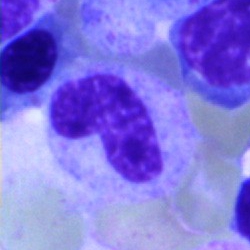Cell type: band neutrophil.